Cell of interest centered in the field · bone marrow aspirate smear: 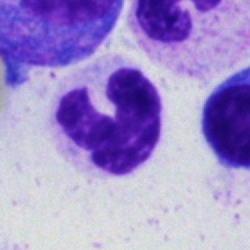
Cell at the center identified as a neutrophil (band).